Bone marrow smear — 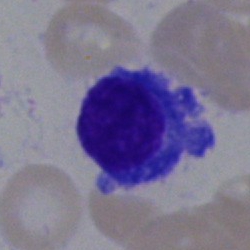
Plasma cell.